Bone marrow smear: 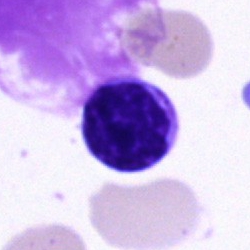
This is a lymphocyte.